250 by 250 pixels; bone marrow smear — 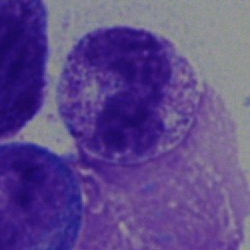
Q: What is the morphological classification of this cell?
A: This is a band-form neutrophil.